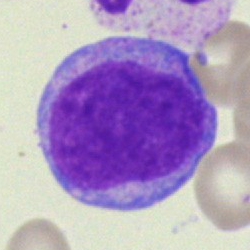

Q: What is the morphological classification of this cell?
A: Blast.